Bone marrow aspirate smear · 250×250 — 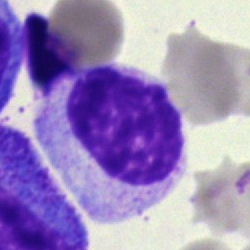 Cell: myelocyte.